May-Grünwald-Giemsa/Pappenheim stain; single-cell crop; bone marrow aspirate smear.
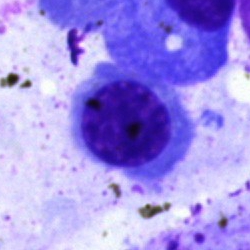
Morphological class = erythroblast.